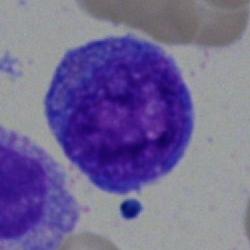 Cell: blast.